Bone marrow smear.
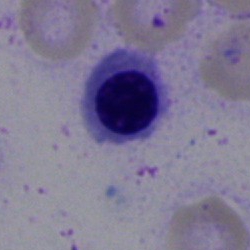
Q: What is the morphological classification of this cell?
A: This is a nucleated red blood cell.